250×250; Pappenheim-stained; bone marrow aspirate smear:
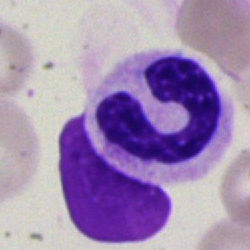

The cell type is neutrophil (band).